40× oil immersion. Bone marrow aspirate smear:
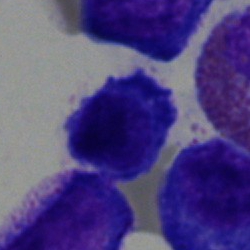 Showing an unidentifiable cell.